May-Grünwald-Giemsa stain · bone marrow aspirate smear — 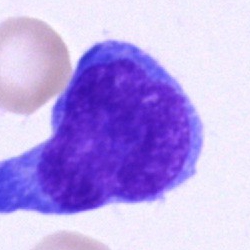

{"cell_type": "blast cell"}